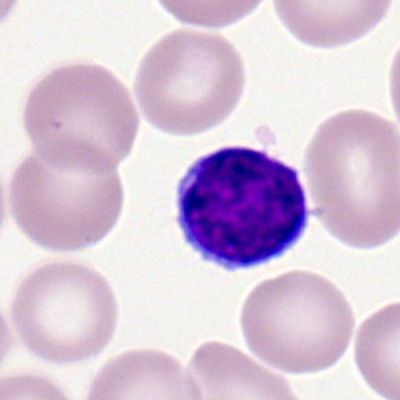

{"cell_type": "typical lymphocyte", "lineage": "lymphoid"}